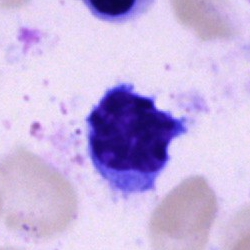 Cell type — lymphocyte.